Bone marrow smear.
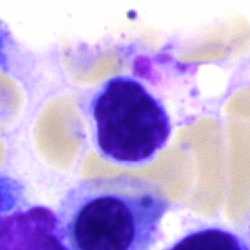
The classification is lymphocyte.